Peripheral blood smear:
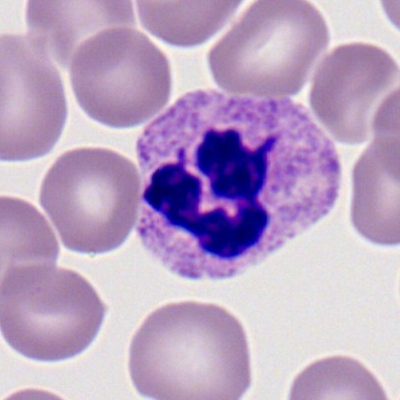

Specimen: peripheral blood smear.
Morphological class: polymorphonuclear neutrophil.
Lineage: myeloid.